Bone marrow aspirate smear.
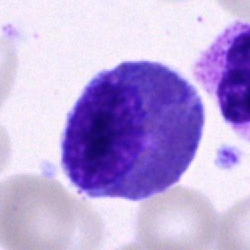
Morphology consistent with an eosinophil.